Bone marrow smear
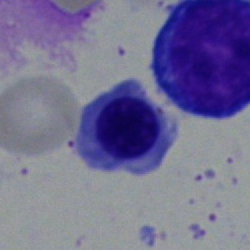 {"cell_type": "nucleated red blood cell", "lineage": "erythroid"}